Bone marrow aspirate smear
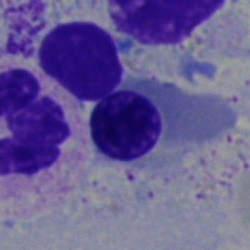This is a nucleated red blood cell.